Bone marrow smear.
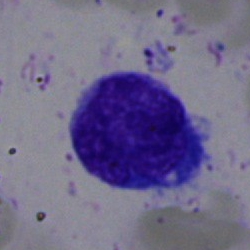
Specimen: bone marrow aspirate smear.
Classification: lymphocyte.
Lineage: lymphoid.